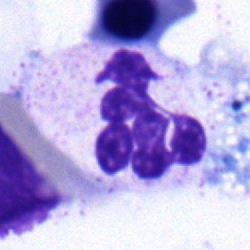
Specimen: bone marrow smear.
Morphological class: neutrophil (segmented).